Pappenheim-stained · 40× oil immersion · bone marrow aspirate smear: 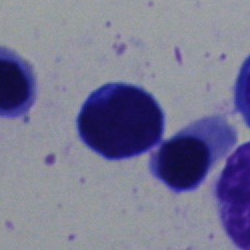
Morphology — lymphocyte.